Bone marrow aspirate smear; cropped around one cell; MGG-stained: 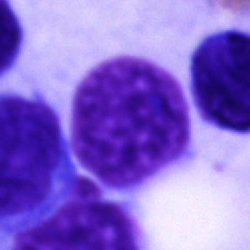Showing an unidentifiable cell.